Bone marrow aspirate smear.
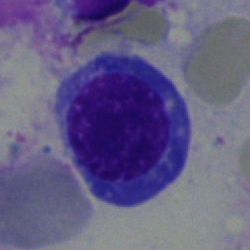 Cell: nucleated red cell.